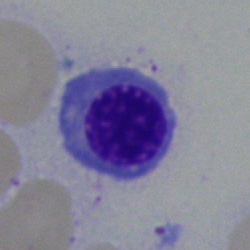
A nucleated red blood cell on a bone marrow smear.